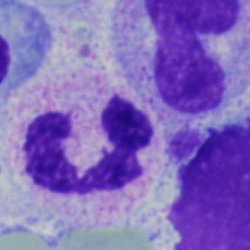
A neutrophil (segmented) on a bone marrow smear.